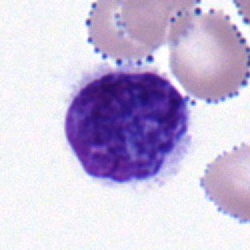Bone marrow smear showing a lymphocyte.